Bone marrow smear. 250×250
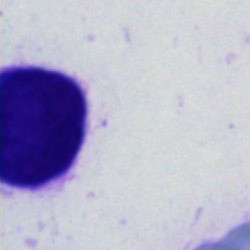

Specimen: bone marrow aspirate smear.
Morphological class: cell not matching the other categories.